Peripheral blood smear; Romanowsky-type stain.
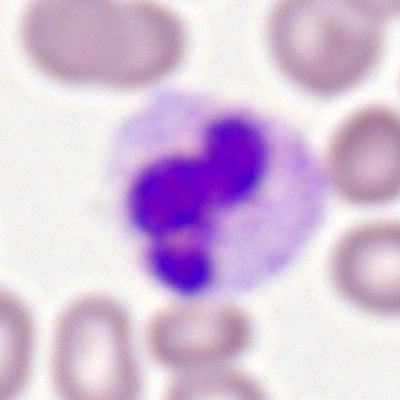
Cell type — segmented neutrophil.